Bone marrow smear: 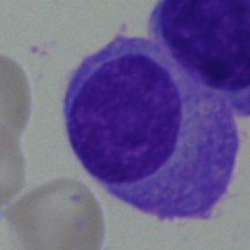
A plasmacyte.